Bone marrow aspirate smear — 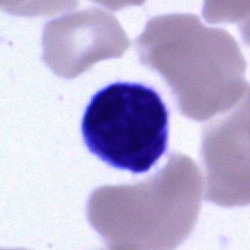Morphological class = lymphocyte.